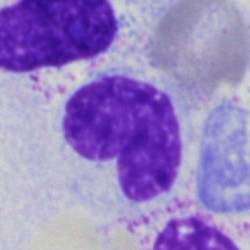
Morphology → band neutrophil.